Peripheral blood film
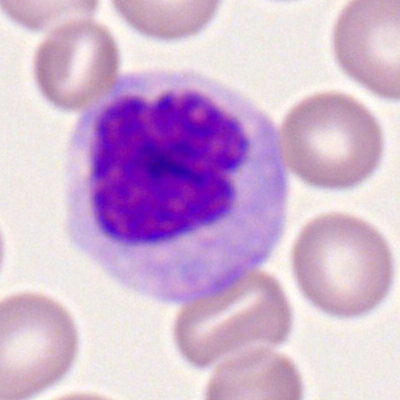 Showing a monocyte.